Single-cell crop; bone marrow aspirate smear; 40× objective, oil immersion
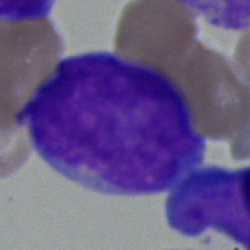 Showing a blast cell.